May-Grünwald-Giemsa stain. Image size 250×250. Bone marrow smear:
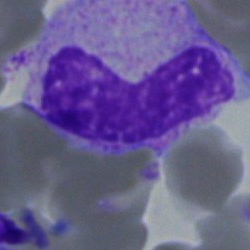A metamyelocyte.